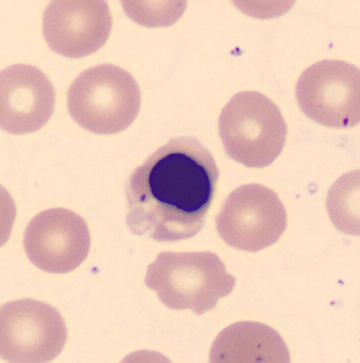 Morphology → erythroblast.